Bone marrow aspirate smear: 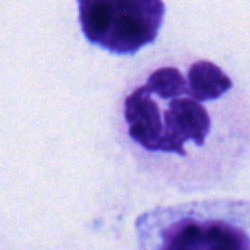Specimen: bone marrow aspirate smear.
Classification: lymphocyte.